250 by 250 pixels; bone marrow smear.
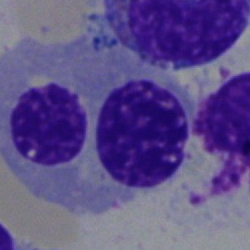Showing a nucleated red blood cell.